May-Grünwald-Giemsa stain · cell of interest centered in the field · bone marrow smear
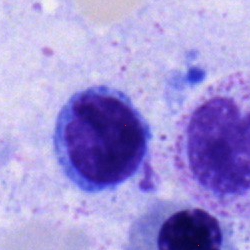 Specimen: bone marrow aspirate smear.
Cell type: lymphocyte.